Peripheral blood smear — 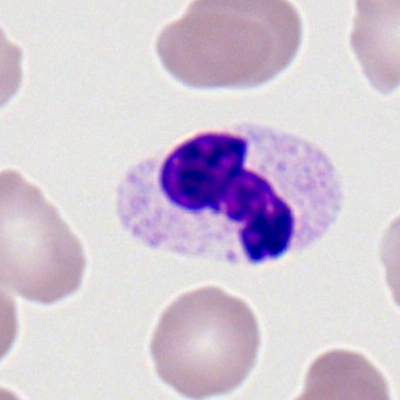 The cell shown is a segmented neutrophil.